Field centered on one cell · peripheral blood smear.
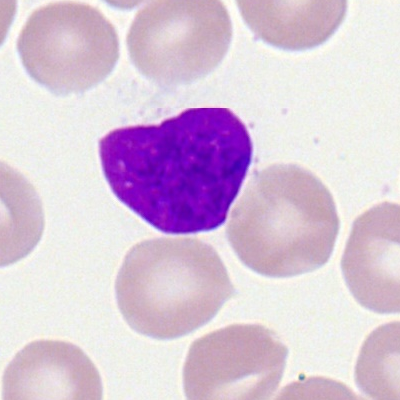Q: What is the morphological classification of this cell?
A: A Gumprecht shadow.